May-Grünwald-Giemsa/Pappenheim stain · bone marrow aspirate smear
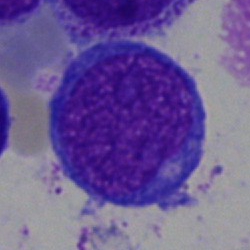Q: What is the morphological classification of this cell?
A: A nucleated red blood cell.